Bone marrow smear
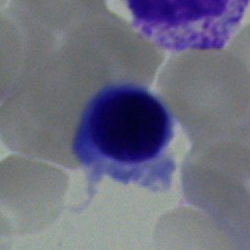Impression — nucleated red cell.